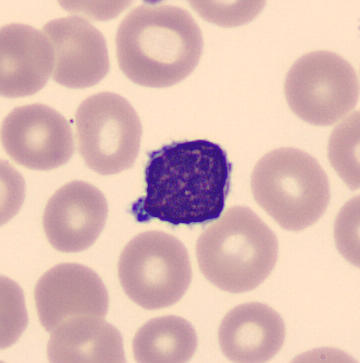

The cell type is lymphocyte.

360×363. Peripheral blood smear.